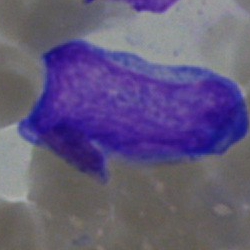 {"cell_type": "blast"}